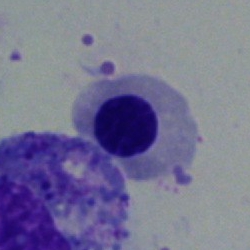

A nucleated red cell on a bone marrow smear.